Bone marrow aspirate smear — 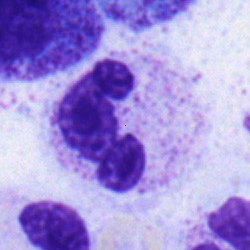
Q: What is shown here?
A: Polymorphonuclear neutrophil.